100× oil immersion. Peripheral blood film — 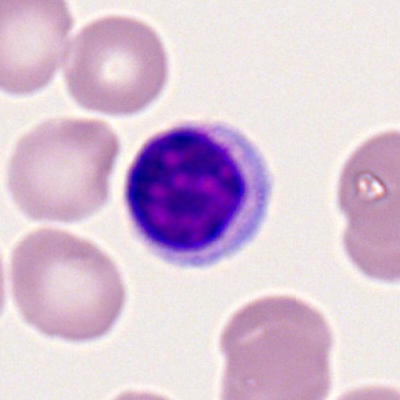 Q: What cell is this?
A: A lymphocyte.